250×250; May-Grünwald-Giemsa/Pappenheim stain; bone marrow smear:
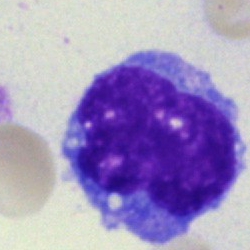
Specimen: bone marrow smear.
Classification: blast.